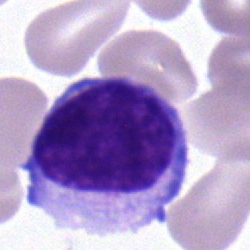

Q: What is shown here?
A: It is a lymphocyte.